Bone marrow aspirate smear: 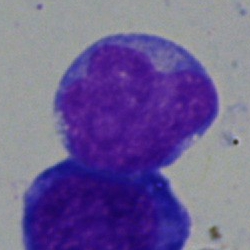

Cell type = blast.